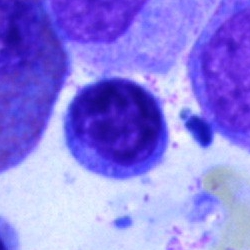Morphology → lymphocyte.